Peripheral blood film — 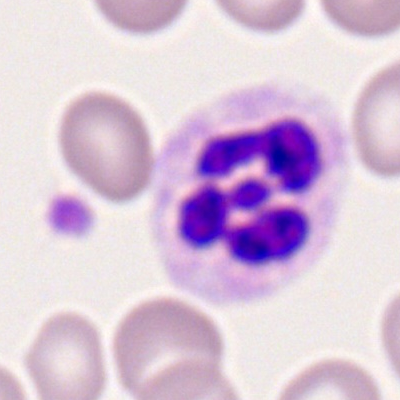 Classification = neutrophil (segmented).